Bone marrow aspirate smear · MGG-stained:
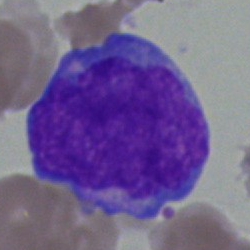 Q: What cell is this?
A: This is a blast.